May-Grünwald-Giemsa/Pappenheim stain · brightfield microscopy, 40× oil immersion · bone marrow smear: 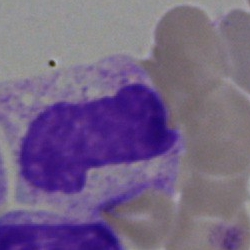

Showing a neutrophil (band).